May-Grünwald-Giemsa stain. 250×250 px. Bone marrow aspirate smear
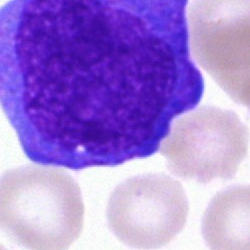
Q: What is shown here?
A: A blast cell.